Bone marrow smear — 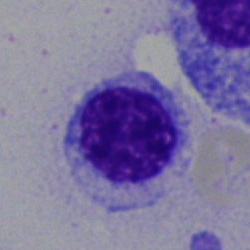

Specimen: bone marrow smear.
Morphological class: normoblast.